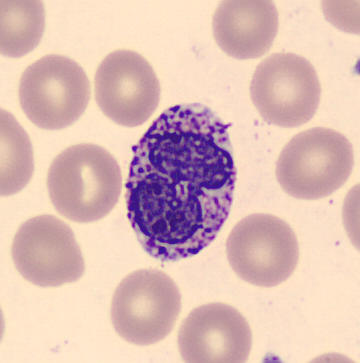Classification = basophilic granulocyte.